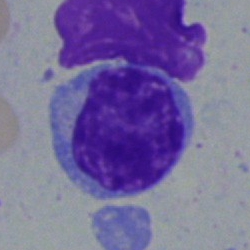
A lymphocyte on a bone marrow smear.